Image size 250×250. Bone marrow aspirate smear. Cropped around one cell — 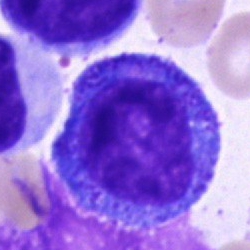This is a promyelocyte.